Bone marrow aspirate smear · Pappenheim-stained — 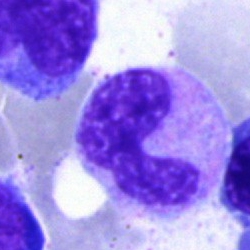 Band neutrophil.